250 by 250 pixels; bone marrow aspirate smear: 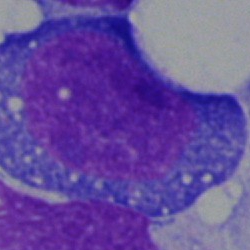 Morphological class — blast.